Bone marrow aspirate smear:
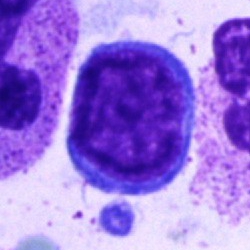

Q: Which cell type is shown here?
A: Proerythroblast.